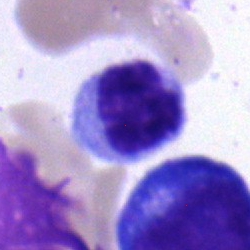

The cell shown is a monocyte.